Brightfield, 40× oil-immersion objective · bone marrow aspirate smear.
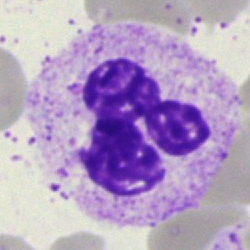

{"cell_type": "polymorphonuclear neutrophil"}